May-Grünwald-Giemsa/Pappenheim stain. Bone marrow smear:
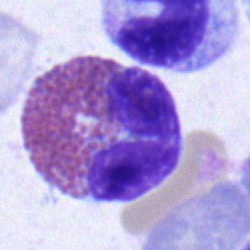
Q: What cell is this?
A: An eosinophil.